Single-cell crop · Pappenheim-stained · bone marrow aspirate smear: 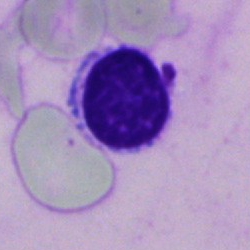

Q: What type of cell is this?
A: This is a lymphocyte.